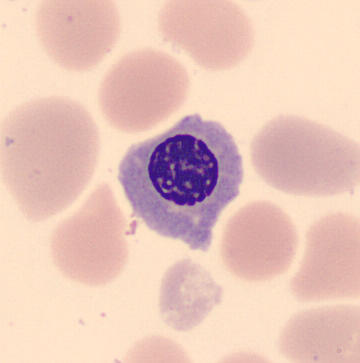
Acquisition: Peripheral blood film.
The classification is nucleated red blood cell.